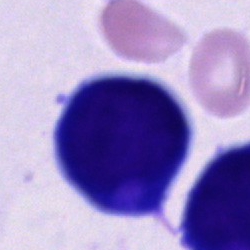
Specimen: bone marrow aspirate smear.
Cell: unidentifiable cell.